40× objective, oil immersion; bone marrow smear — 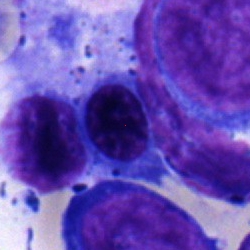This is an erythroblast.